Brightfield microscopy, 40× oil immersion. Bone marrow smear:
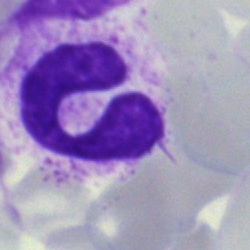Showing an artifact.